Bone marrow aspirate smear:
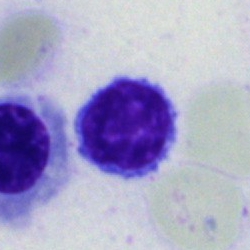
Impression — lymphocyte.